Bone marrow smear · image size 250×250 · single-cell crop.
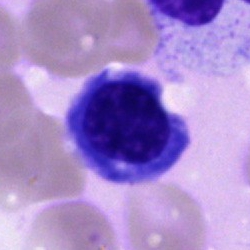Q: Identify the cell.
A: It is a normoblast.